Single-cell crop. Bone marrow smear:
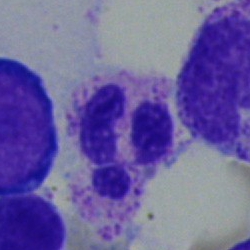
Specimen: bone marrow smear.
Cell: neutrophil (segmented).